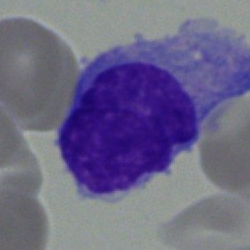Q: What is the morphological classification of this cell?
A: It is a monocyte.